Bone marrow smear; brightfield microscopy, 40× oil immersion; May-Grünwald-Giemsa stain:
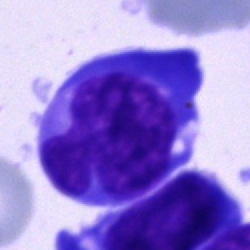

Blast.